250×250; bone marrow aspirate smear; May-Grünwald-Giemsa stain.
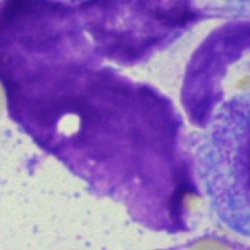 Q: What is shown here?
A: This is an artefact.